Bone marrow smear. Cell of interest centered in the field:
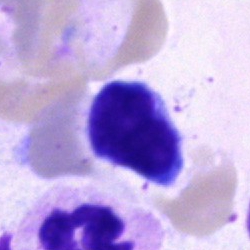

This is a lymphocyte.